Bone marrow aspirate smear: 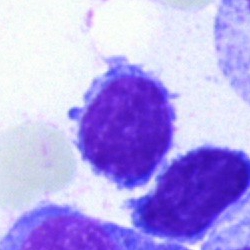

Morphological class = lymphocyte.